40× oil immersion; bone marrow smear; cell of interest centered in the field.
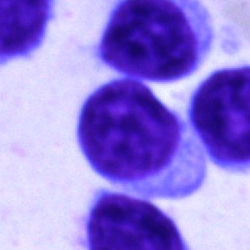
A lymphocyte.